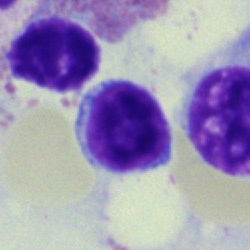The morphological class is lymphocyte.